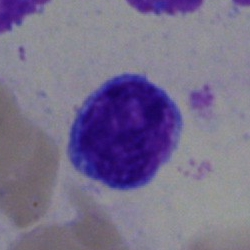

Specimen: bone marrow smear.
Cell type: lymphocyte.
Lineage: lymphoid.